Bone marrow aspirate smear — 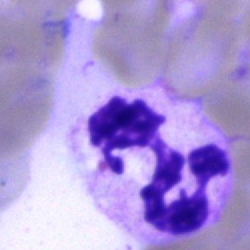

Segmented neutrophil.